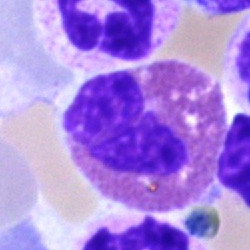Specimen: bone marrow aspirate smear.
Cell: eosinophil.
Lineage: myeloid.